Bone marrow smear · single-cell crop
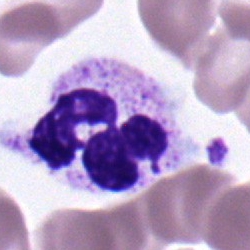
A segmented neutrophil.